Bone marrow smear · MGG-stained.
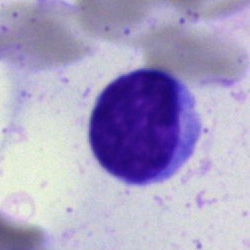

{"cell_type": "lymphocyte", "lineage": "lymphoid"}